Bone marrow smear: 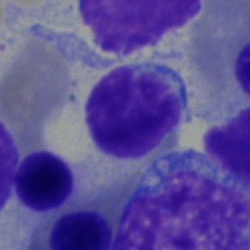 Cell = lymphocyte.